Peripheral blood smear: 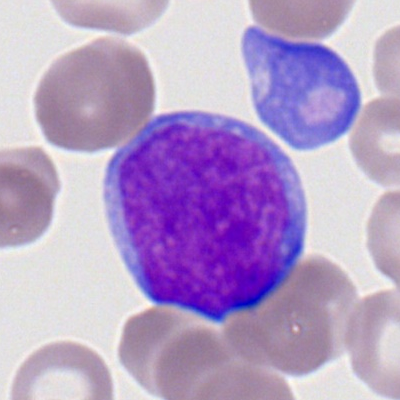Morphological class = myeloblast.